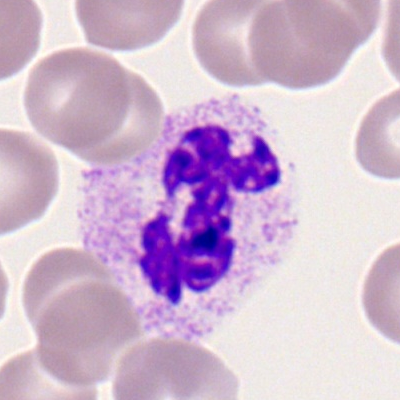 Specimen: peripheral blood smear.
Cell: polymorphonuclear neutrophil.
Lineage: myeloid.